250 by 250 pixels. Bone marrow aspirate smear: 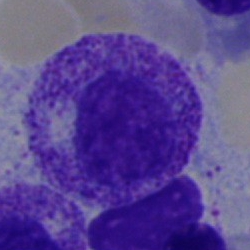

Showing a myelocyte.